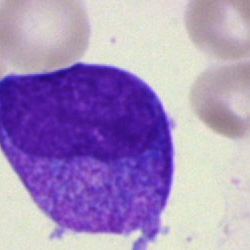
Morphological class: progranulocyte.